Bone marrow aspirate smear. Field centered on one cell:
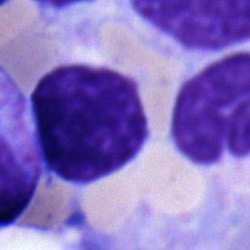A lymphocyte.